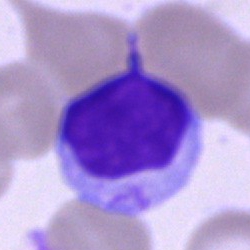 Q: What type of cell is this?
A: Lymphocyte.